Bone marrow smear
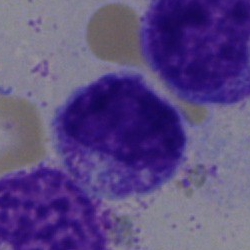 Morphology → myelocyte.